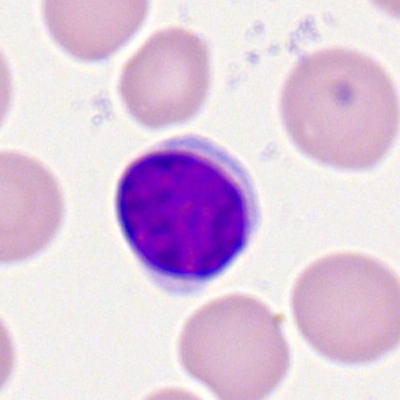Morphological class — typical lymphocyte.